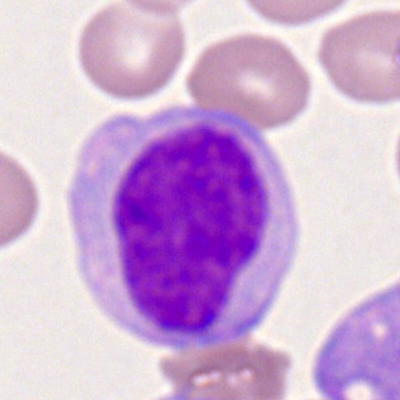Peripheral blood smear showing a monocyte.